MGG-stained; image size 250×250; bone marrow aspirate smear — 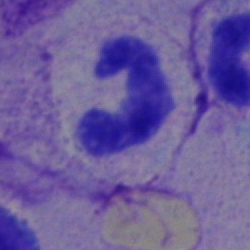
Morphological class: polymorphonuclear neutrophil.